Peripheral blood film — 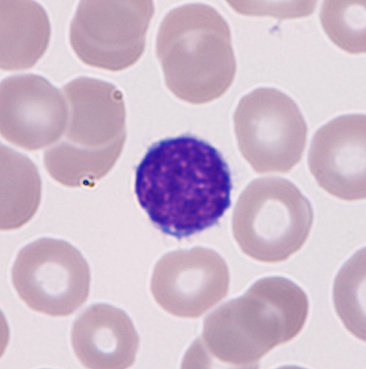

{"cell_type": "lymphocyte"}